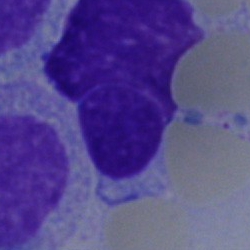
Specimen: bone marrow smear.
Classification: artefact.